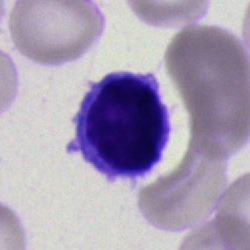

Lymphocyte.